MGG-stained. Bone marrow aspirate smear. 40× objective, oil immersion:
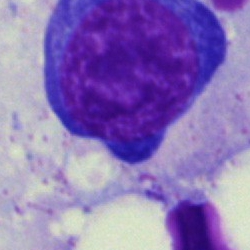

Pronormoblast.